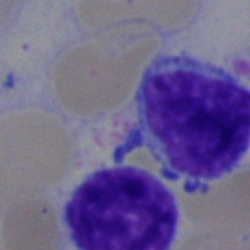
The classification is lymphocyte.